Bone marrow aspirate smear — 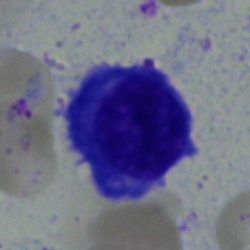

Cell type = plasmacyte.